Bone marrow aspirate smear:
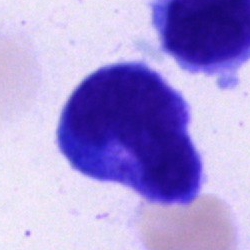The cell type is monocyte.